Bone marrow smear. Image size 250×250:
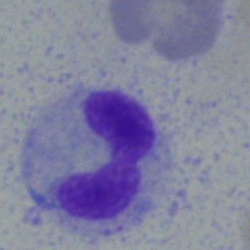Q: Identify the cell.
A: A neutrophil (segmented).